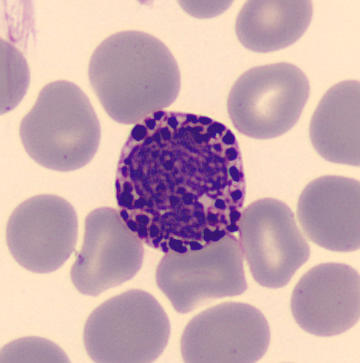

Q: What is this?
A: A basophil.